Peripheral blood film
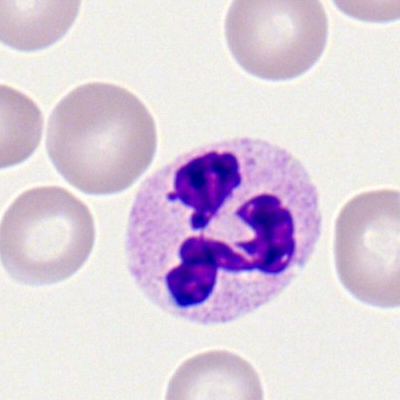

The classification is neutrophil (segmented).